May-Grünwald-Giemsa stain; bone marrow smear
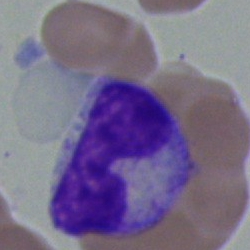 Metamyelocyte.